Bone marrow smear: 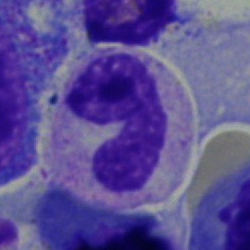
Neutrophil (band).